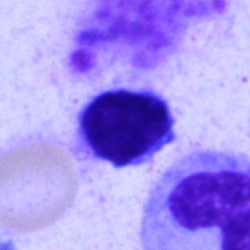The cell type is lymphocyte.